Image size 250×250 · bone marrow aspirate smear
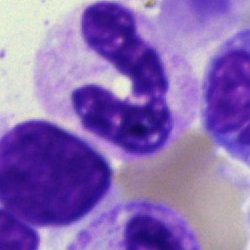

Cell at the center identified as a neutrophil (segmented).